40× oil immersion · bone marrow smear:
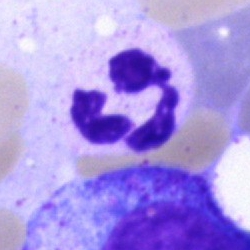Q: What is shown here?
A: This is a neutrophil (segmented).